Bone marrow aspirate smear. 250×250:
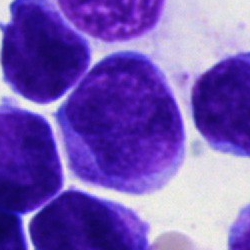 Showing a blast cell.